400 by 400 pixels; peripheral blood film; field centered on one cell — 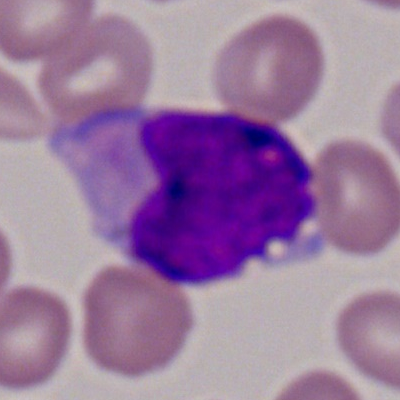
Q: Identify the cell.
A: A myeloid blast.